Bone marrow aspirate smear: 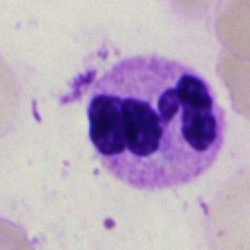Q: Identify the cell.
A: A neutrophil (segmented).